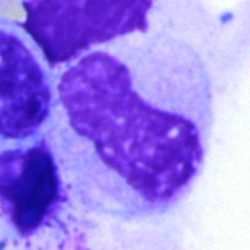 This is a band-form neutrophil.